Peripheral blood smear; field centered on one cell — 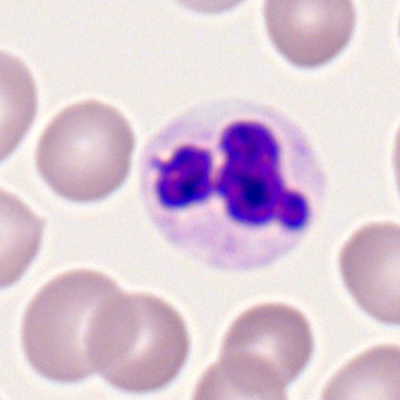Segmented neutrophil.